Image size 400×400; cell of interest centered in the field; peripheral blood smear: 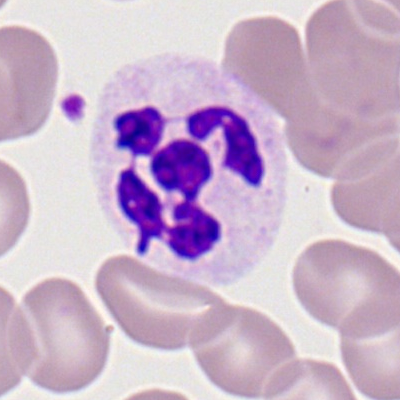 A segmented neutrophil.